Brightfield microscopy, 40× oil immersion. Bone marrow smear — 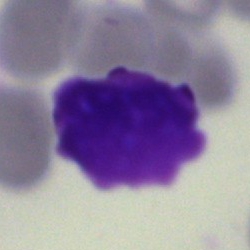

An artefact.